Cell of interest centered in the field. 40× oil immersion. Bone marrow aspirate smear:
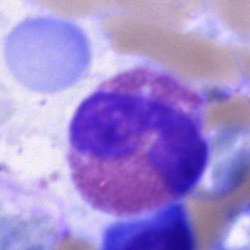

{"cell_type": "eosinophilic granulocyte", "lineage": "myeloid"}